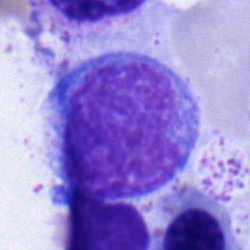
The classification is monocyte.